Bone marrow aspirate smear.
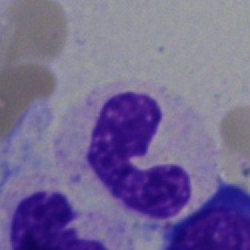This is a polymorphonuclear neutrophil.